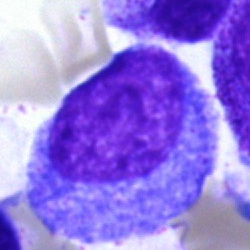 Progranulocyte.